Bone marrow smear:
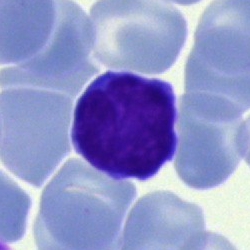
Cell — lymphocyte.